Romanowsky stain · peripheral blood smear — 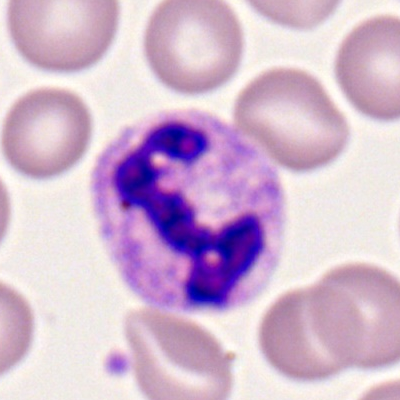

Impression → segmented neutrophil.